Bone marrow aspirate smear; image size 250×250.
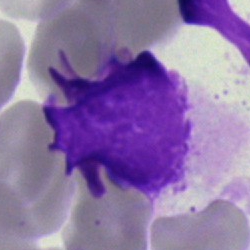 Specimen: bone marrow aspirate smear.
Cell type: artifact.